Bone marrow aspirate smear: 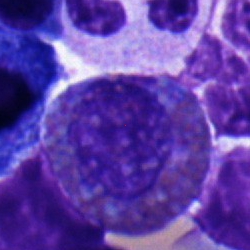The classification is eosinophilic granulocyte.